Bone marrow smear.
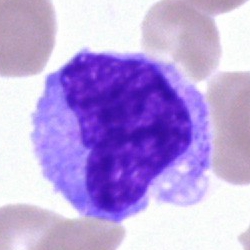Morphology → monocyte.